Bone marrow smear. Cell of interest centered in the field:
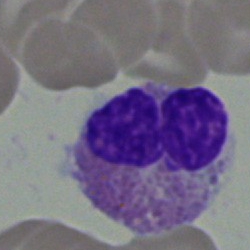
Impression — eosinophil.